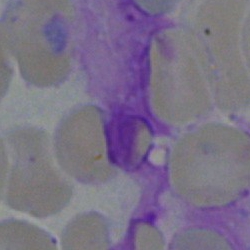 Q: What is shown here?
A: It is an artefact.